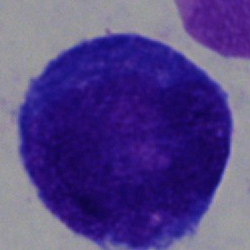 Impression — blast.